Brightfield, 40× oil-immersion objective · bone marrow aspirate smear · 250×250:
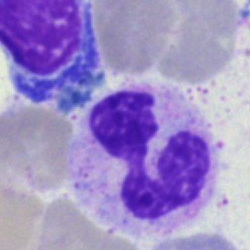
Cell at the center identified as a neutrophil (segmented).